Bone marrow smear: 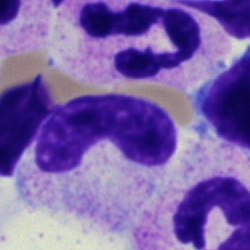

The cell shown is a band neutrophil.